Cell of interest centered in the field; bone marrow aspirate smear: 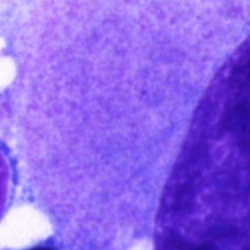

Classification: artifact.